Bone marrow aspirate smear. Brightfield microscopy, 40× oil immersion: 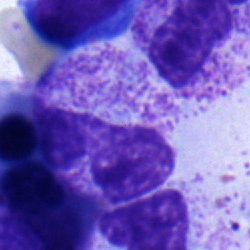

Stab cell.